Bone marrow smear
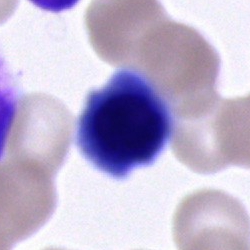
Showing a normoblast.